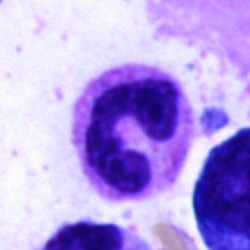 {"cell_type": "polymorphonuclear neutrophil"}